Bone marrow smear; cell of interest centered in the field.
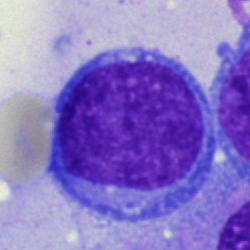
Impression — blast.